Romanowsky stain · peripheral blood film:
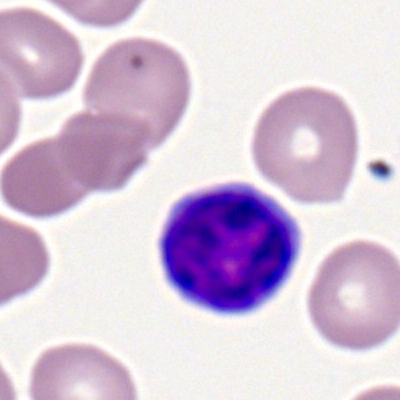

Q: What type of cell is this?
A: Lymphocyte.